Brightfield, 40× oil-immersion objective · bone marrow aspirate smear: 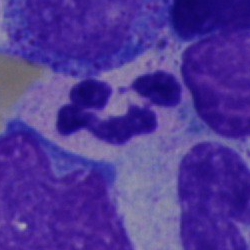 The cell type is polymorphonuclear neutrophil.